May-Grünwald-Giemsa stain · bone marrow smear:
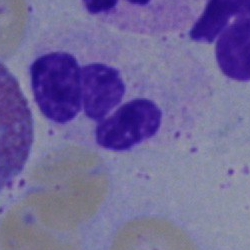
Segmented neutrophil.